Image size 250×250; bone marrow smear; field centered on one cell:
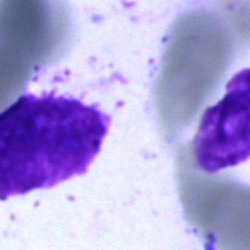Classification — artifact.